Bone marrow smear:
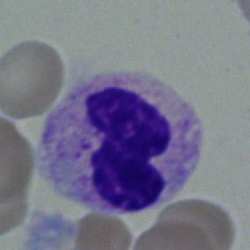{"cell_type": "neutrophil (segmented)", "lineage": "myeloid"}